250×250 · bone marrow smear — 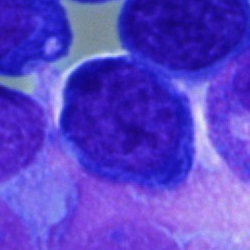

Classification: nucleated red cell.